MGG-stained; bone marrow aspirate smear; image size 250×250.
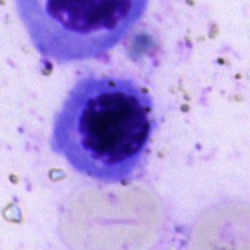
This is an erythroblast.